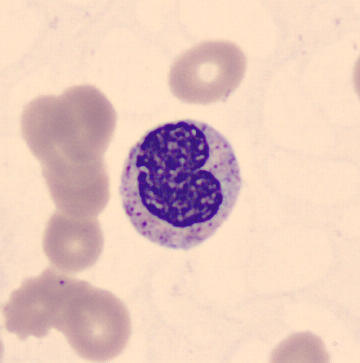Morphology — metamyelocyte.
Image: Cell of interest centered in the field. Peripheral blood film.